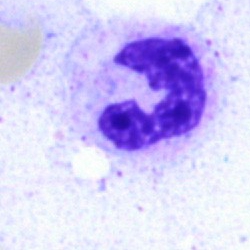

{"cell_type": "polymorphonuclear neutrophil"}